Bone marrow aspirate smear:
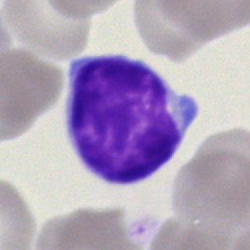

{"cell_type": "lymphocyte"}